Bone marrow aspirate smear · brightfield, 40× oil-immersion objective — 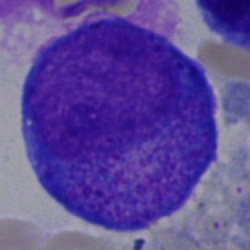 The cell shown is a progranulocyte.